Bone marrow aspirate smear.
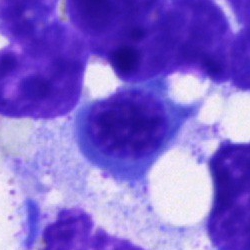
{"cell_type": "nucleated red blood cell", "lineage": "erythroid"}